Image size 250×250; bone marrow aspirate smear; Pappenheim-stained
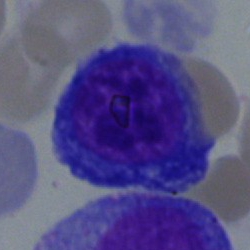
This is a pronormoblast.